Peripheral blood smear — 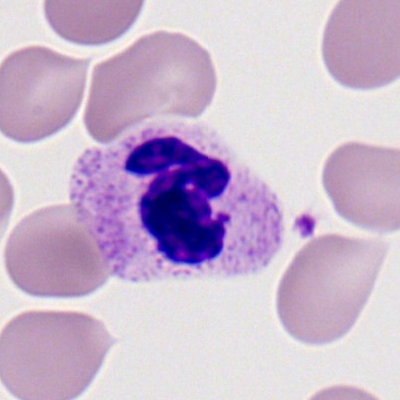
The cell shown is a neutrophil (segmented).